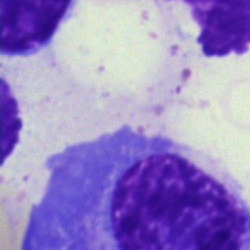 The classification is plasma cell.